Bone marrow aspirate smear
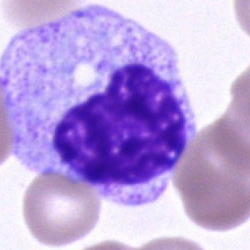Cell = myelocyte.